Bone marrow aspirate smear · image size 250×250:
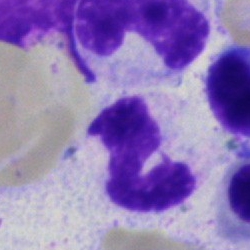 Morphology consistent with a neutrophil (segmented).